Single-cell crop. Bone marrow aspirate smear
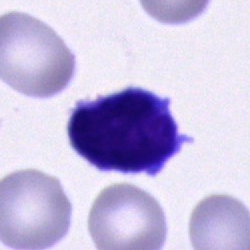

Q: What is shown here?
A: A blast.